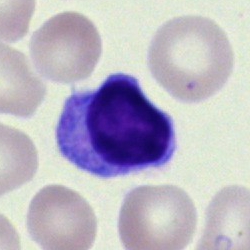
Morphological class = lymphocyte.